Bone marrow smear:
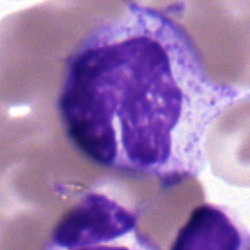 Q: What type of cell is this?
A: It is a band-form neutrophil.